40× objective, oil immersion; bone marrow aspirate smear: 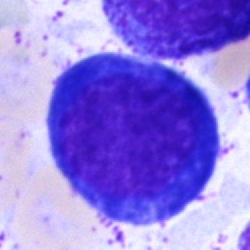 Morphology consistent with a nucleated red blood cell.